Image size 250×250 · bone marrow smear
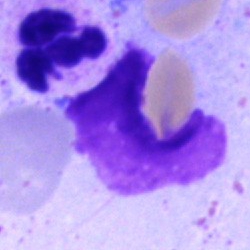

{"cell_type": "neutrophil (segmented)", "lineage": "myeloid"}